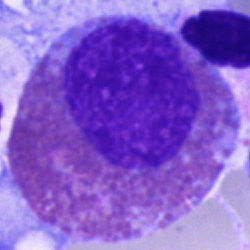

Classification: eosinophil.